Brightfield, 40× oil-immersion objective; bone marrow aspirate smear: 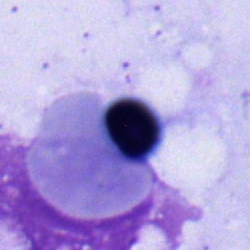
A nucleated red cell.